Bone marrow smear: 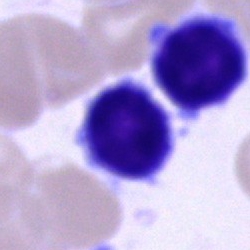
This is a lymphocyte.